Peripheral blood film.
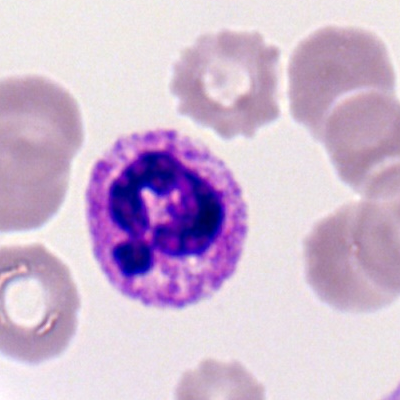Specimen: peripheral blood smear.
Cell type: segmented neutrophil.
Lineage: myeloid.